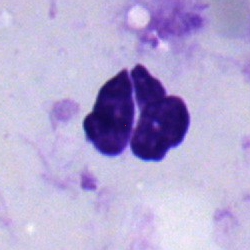 Specimen: bone marrow aspirate smear.
Classification: neutrophil (segmented).
Lineage: myeloid.